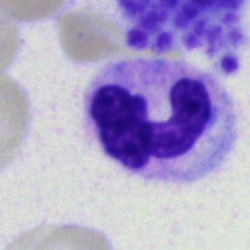

Morphological class — neutrophil (segmented).